May-Grünwald-Giemsa/Pappenheim stain. Field centered on one cell. Bone marrow aspirate smear
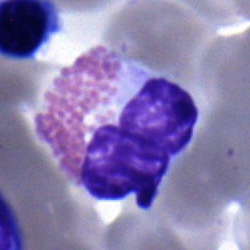

Morphology consistent with an eosinophilic granulocyte.